Peripheral blood film. Romanowsky-type stain:
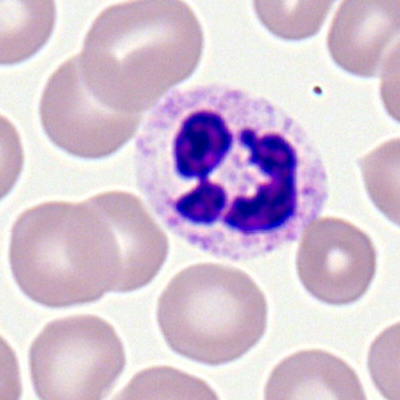Classification: segmented neutrophil.